Bone marrow aspirate smear: 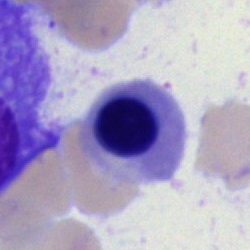
Q: What is shown here?
A: It is a nucleated red cell.